Bone marrow aspirate smear:
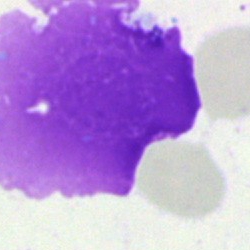
Showing an artifact.